Bone marrow aspirate smear:
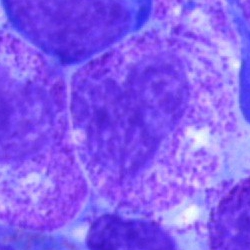
The classification is myelocyte.